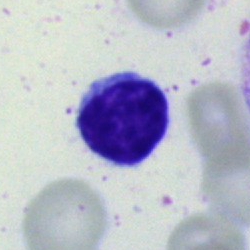 A lymphocyte.